Bone marrow aspirate smear
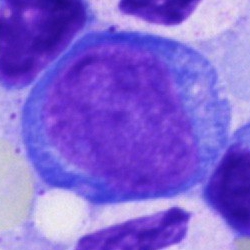 Q: What is the morphological classification of this cell?
A: Proerythroblast.